40× oil immersion · bone marrow smear — 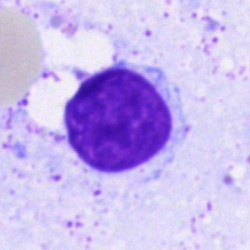

The morphological class is lymphocyte.